Bone marrow smear.
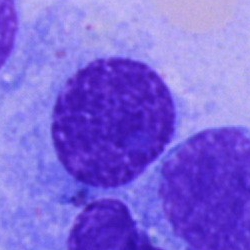Q: Identify the cell.
A: It is a plasmacyte.